Peripheral blood film. Image size 400×400. Romanowsky-stained — 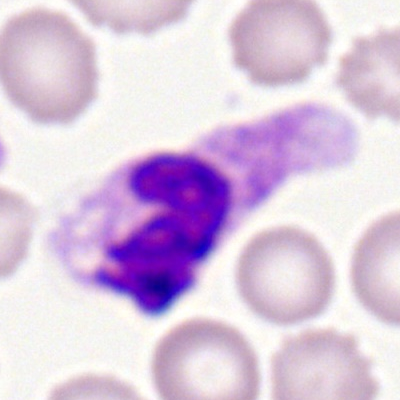

Q: What cell is this?
A: This is a neutrophil (segmented).